Peripheral blood smear — 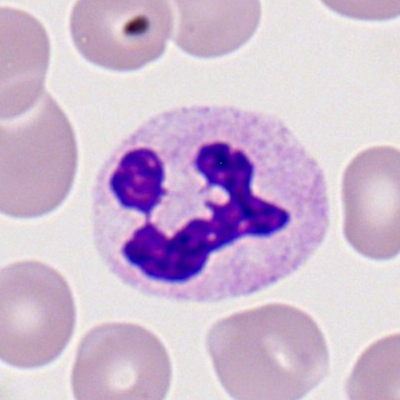The cell is neutrophil (segmented).